Bone marrow smear; brightfield microscopy, 40× oil immersion; Pappenheim-stained: 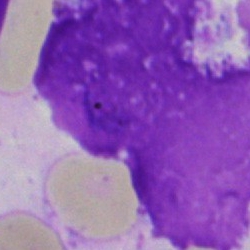
Cell type — artifact.